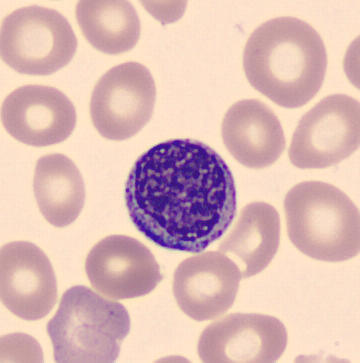

This is a myelocyte.